Bone marrow smear — 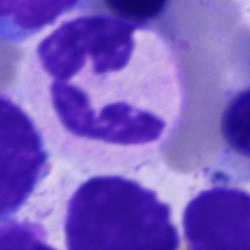Q: Identify the cell.
A: A polymorphonuclear neutrophil.